Peripheral blood smear:
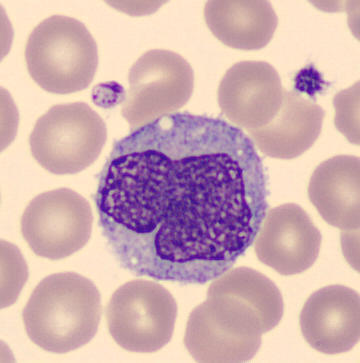Q: Identify the cell.
A: Monocyte.